Bone marrow aspirate smear. MGG-stained
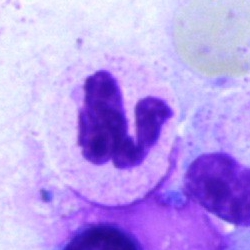Showing a polymorphonuclear neutrophil.